Bone marrow aspirate smear · Pappenheim-stained · 250 by 250 pixels: 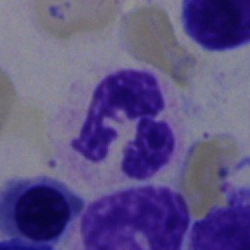

Q: What is the morphological classification of this cell?
A: It is a polymorphonuclear neutrophil.